Peripheral blood smear: 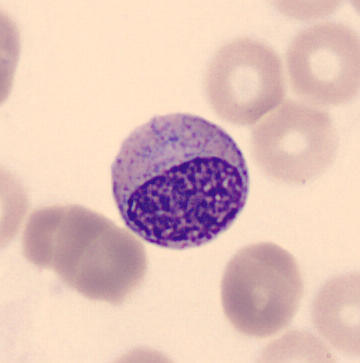
{"cell_type": "myelocyte", "lineage": "myeloid"}